Bone marrow aspirate smear; 250×250 px.
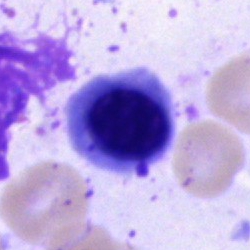
{"cell_type": "erythroblast"}